Bone marrow smear; Pappenheim-stained; field centered on one cell
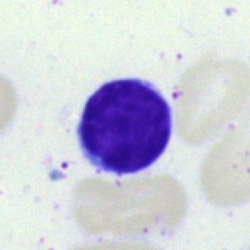Morphological class — lymphocyte.